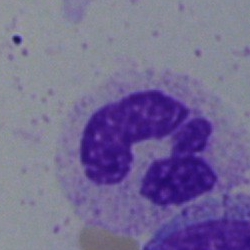
Classification: neutrophil (segmented).